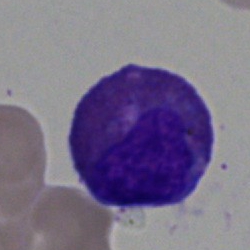Morphology — eosinophil.